Cropped around one cell · bone marrow smear.
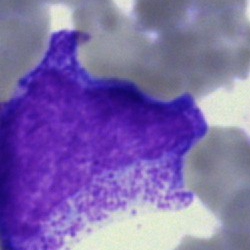
The classification is promyelocyte.